Bone marrow smear
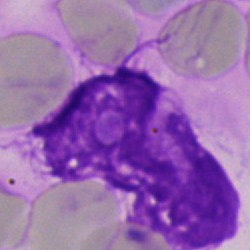Artifact.